Peripheral blood film
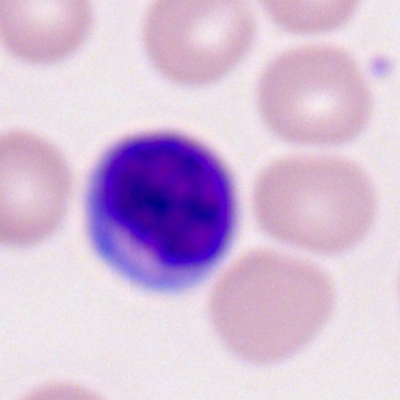

Q: What type of cell is this?
A: It is a lymphocyte.